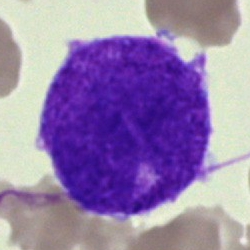 This is a blast.